Bone marrow aspirate smear: 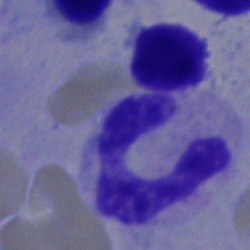

Cell at the center identified as a neutrophil (segmented).